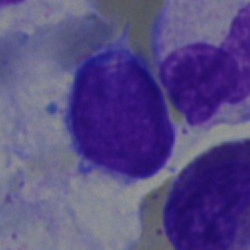Morphological class — blast.